Bone marrow smear:
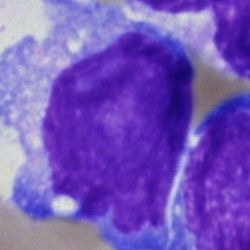Morphology consistent with a blast.